100× oil immersion, 14.14 px/µm · peripheral blood film.
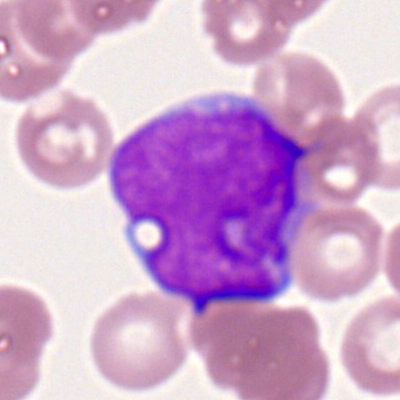 {"cell_type": "myeloid blast"}